Bone marrow smear: 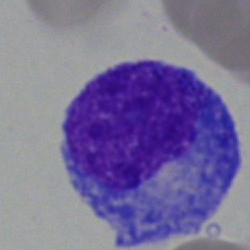
Cell: progranulocyte.